Peripheral blood smear · cropped around one cell: 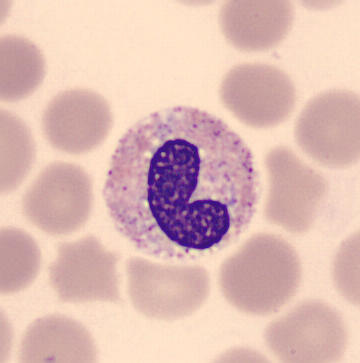
{"cell_type": "band-form neutrophil", "lineage": "myeloid"}